Bone marrow aspirate smear: 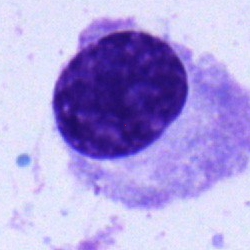

Q: What cell is this?
A: Plasma cell.